Single-cell crop. Peripheral blood smear:
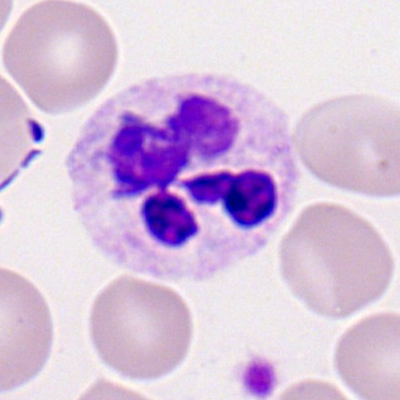

Cell at the center identified as a segmented neutrophil.